May-Grünwald-Giemsa stain; bone marrow aspirate smear:
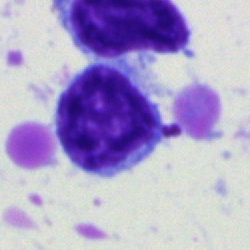

Q: What type of cell is this?
A: This is a lymphocyte.